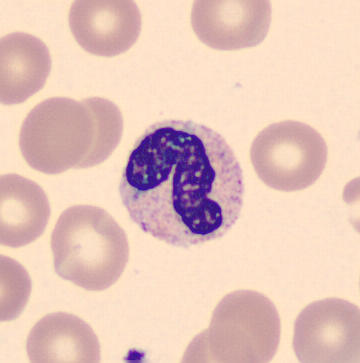Showing a stab cell.
Peripheral blood film · MGG stain · 360 by 363 pixels.